Bone marrow aspirate smear.
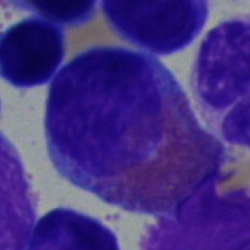 Morphological class = eosinophil.